Bone marrow aspirate smear · cropped around one cell: 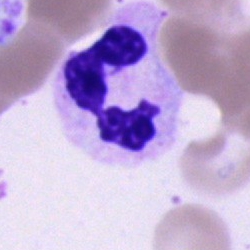
Morphology consistent with a segmented neutrophil.